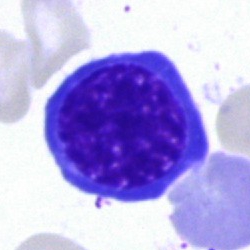An erythroblast on a bone marrow smear.